Bone marrow smear
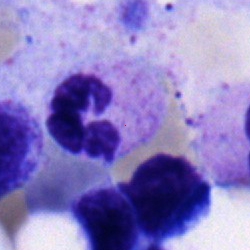Morphology → polymorphonuclear neutrophil.